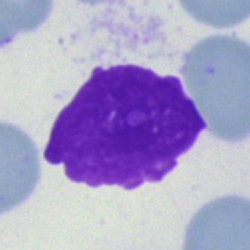Cell at the center identified as an artefact.